Bone marrow aspirate smear — 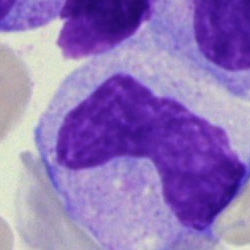 The cell shown is a monocyte.